Bone marrow aspirate smear: 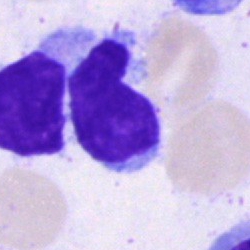
Cell at the center identified as a lymphocyte.